Peripheral blood film:
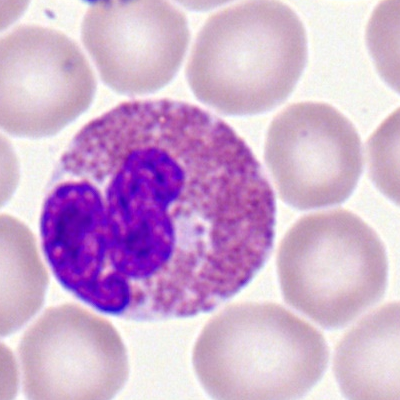 Morphology — eosinophilic granulocyte.